Bone marrow aspirate smear: 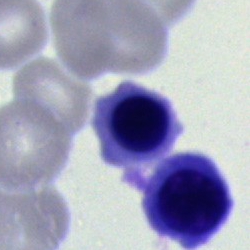

Cell type: nucleated red cell.